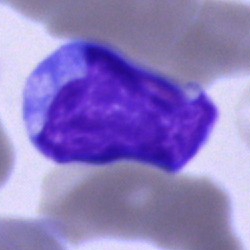
Cell at the center identified as a lymphocyte.